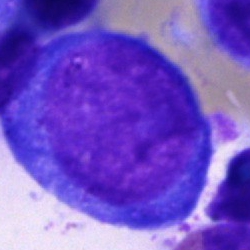
Impression — pronormoblast.